Bone marrow aspirate smear. Single-cell crop
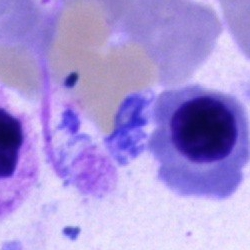Morphological class: normoblast.